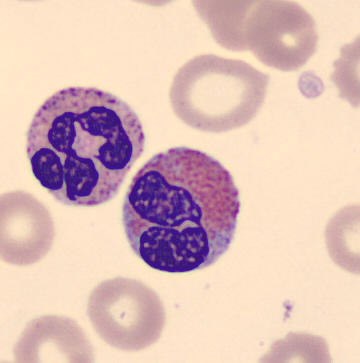

The cell shown is an eosinophil.

Image: Peripheral blood film. MGG stain.